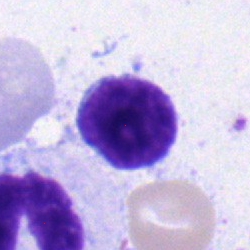 Classification — lymphocyte.